Brightfield, 40× oil-immersion objective; bone marrow aspirate smear:
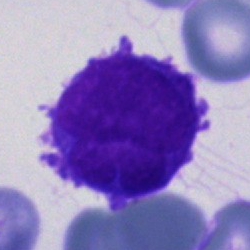
Showing a blast cell.